Peripheral blood film; Romanowsky-type stain; 400 by 400 pixels — 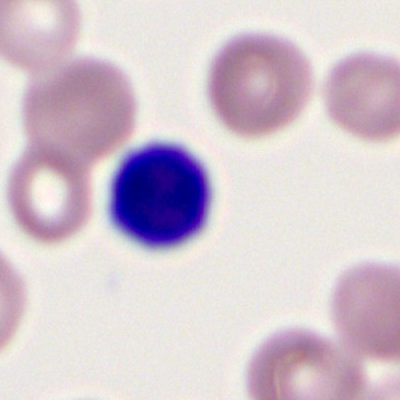
Q: Identify the cell.
A: A typical lymphocyte.